Bone marrow smear · 250 by 250 pixels · cropped around one cell — 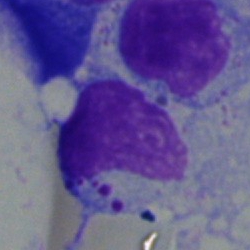
Q: Which cell type is shown here?
A: Lymphocyte.